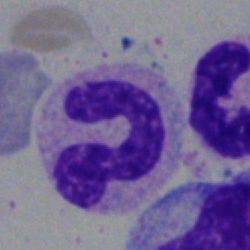 Classification: neutrophil (segmented).